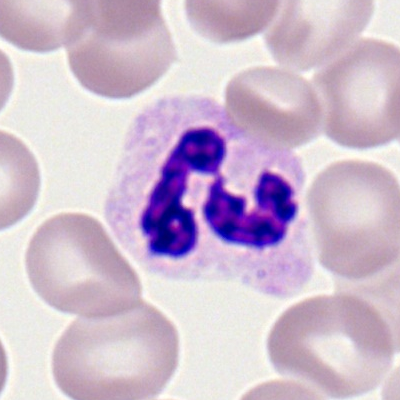

The cell shown is a segmented neutrophil.